Bone marrow smear
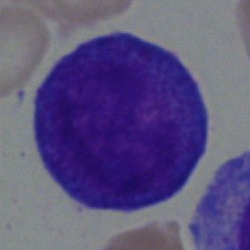Classification = progranulocyte.